Peripheral blood smear · 360 by 360 pixels: 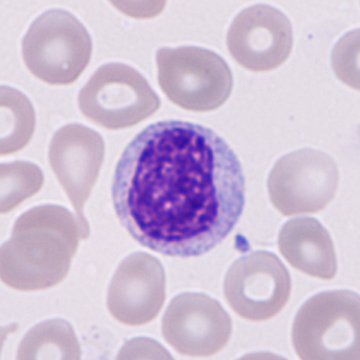
Classification: immature granulocyte (promyelocyte, myelocyte or metamyelocyte).